Peripheral blood film — 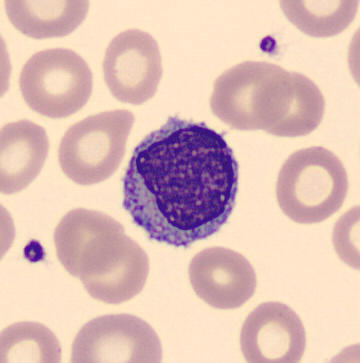 Specimen: peripheral blood smear.
Classification: lymphocyte.
Lineage: lymphoid.